Bone marrow smear: 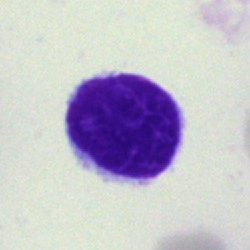 Showing a lymphocyte.